Bone marrow aspirate smear: 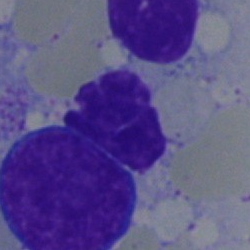Specimen: bone marrow smear.
Cell type: artifact.